Bone marrow smear.
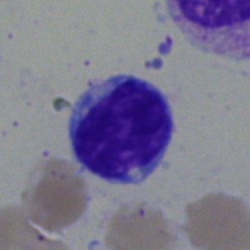Impression — lymphocyte.